250×250 · bone marrow aspirate smear: 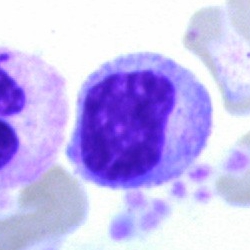
Q: What cell is this?
A: Metamyelocyte.